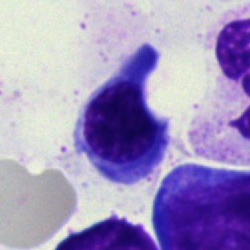 The cell is normoblast.